Bone marrow smear; brightfield microscopy, 40× oil immersion.
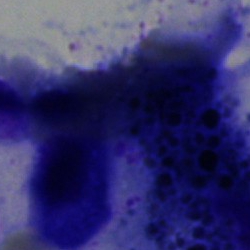Specimen: bone marrow aspirate smear.
Classification: artefact.